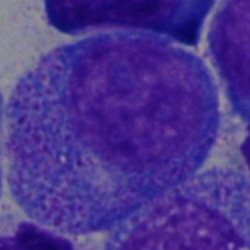The cell type is promyelocyte.